Bone marrow smear:
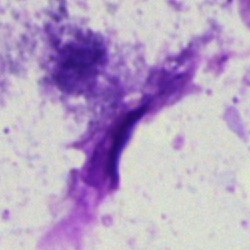

The cell is artifact.